MGG-stained. Bone marrow smear:
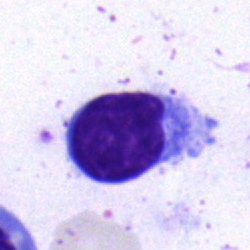
A lymphocyte.